Single-cell crop. Bone marrow aspirate smear.
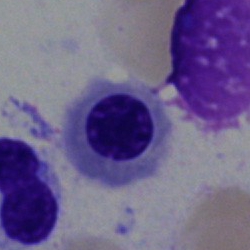 Q: What is the morphological classification of this cell?
A: It is an erythroblast.